Bone marrow smear: 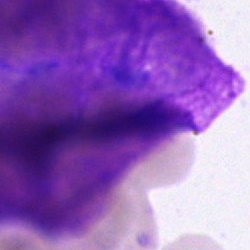 Morphology — artefact.